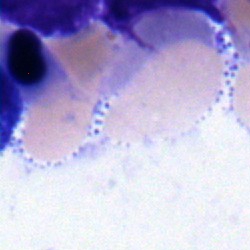
Q: What is shown here?
A: A nucleated red cell.